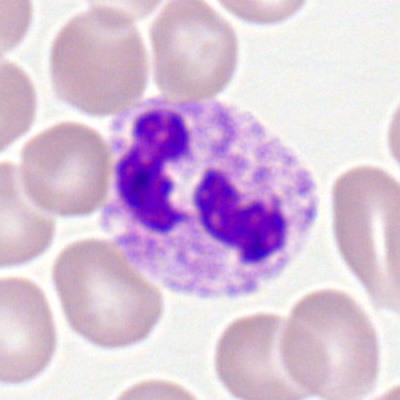 Impression — neutrophil (segmented).